Peripheral blood smear: 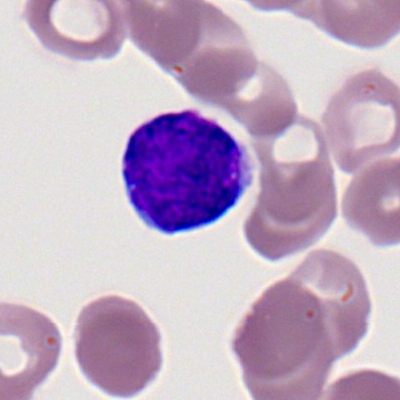

A lymphocyte.